Bone marrow aspirate smear
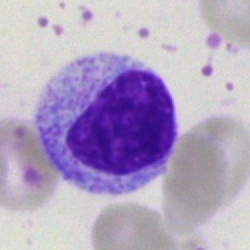
Q: What is the morphological classification of this cell?
A: A myelocyte.